Pappenheim-stained; bone marrow aspirate smear — 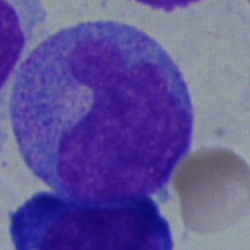
Q: What is shown here?
A: It is a promyelocyte.